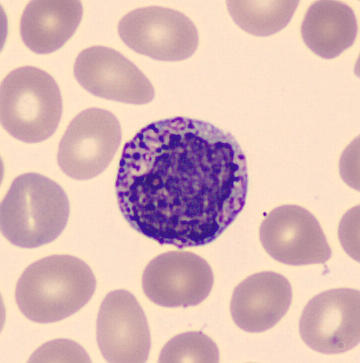

Image: 360×363 px; peripheral blood smear.

Classification: basophilic granulocyte.